Bone marrow smear.
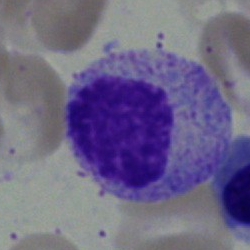
Q: What cell is this?
A: This is a myelocyte.